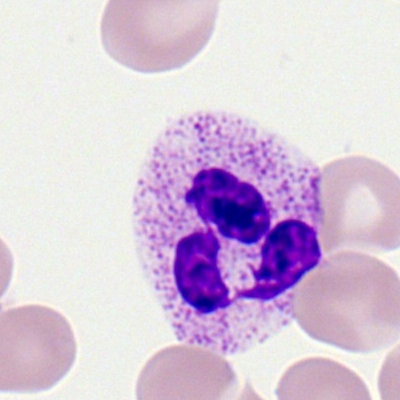
This is a polymorphonuclear neutrophil.